Bone marrow smear
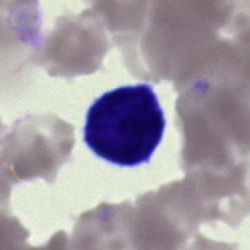
{"cell_type": "unidentifiable cell"}